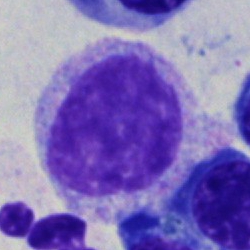
Morphological class = myelocyte.